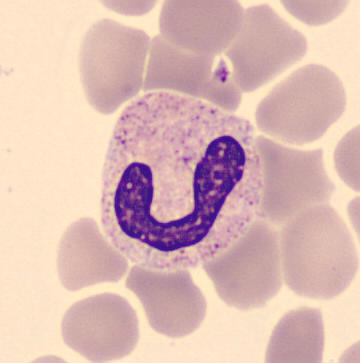 Impression → neutrophil (band).